Single-cell crop · bone marrow smear: 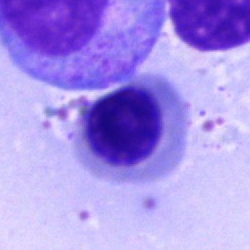This is a nucleated red cell.